Bone marrow aspirate smear. 250 by 250 pixels
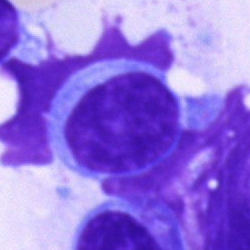 Morphological class — lymphocyte.